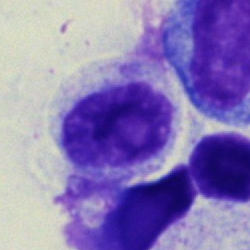Cell type: myelocyte.